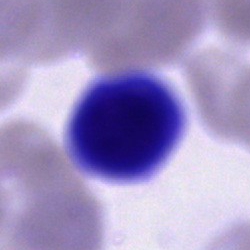Cell = artefact.